Bone marrow smear
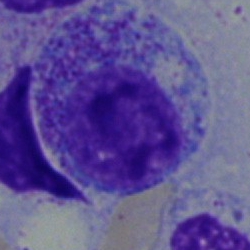
Q: Identify the cell.
A: This is a myelocyte.